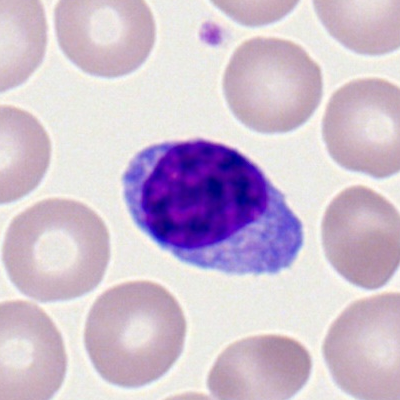 Cell: lymphocyte.